Peripheral blood film: 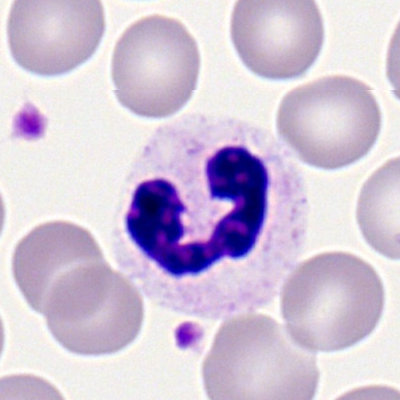 The cell shown is a segmented neutrophil.